Bone marrow smear: 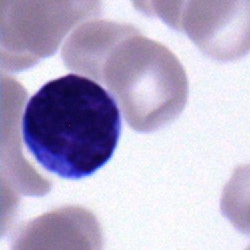
Impression — lymphocyte.